250 by 250 pixels; bone marrow smear
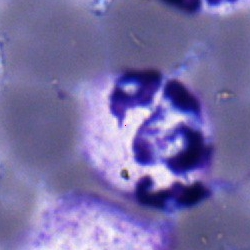Q: Which cell type is shown here?
A: This is a neutrophil (segmented).